Bone marrow smear · 250 by 250 pixels: 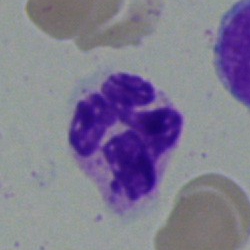

Classification — neutrophil (segmented).